Bone marrow aspirate smear. 40× objective, oil immersion: 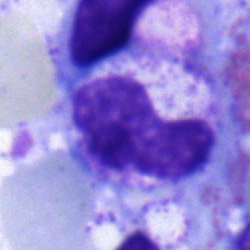 Cell at the center identified as a band-form neutrophil.